Bone marrow smear
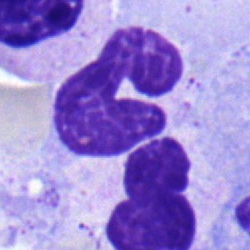 Q: Which cell type is shown here?
A: Band neutrophil.